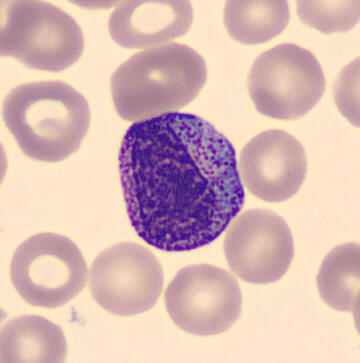

Specimen: peripheral blood smear.
Cell: myelocyte.
Lineage: myeloid.